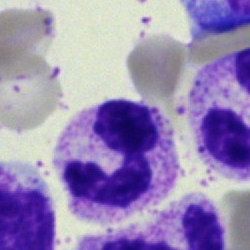
Specimen: bone marrow smear.
Morphological class: neutrophil (segmented).